Bone marrow smear
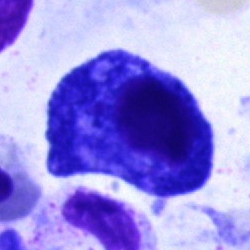 Q: What cell is this?
A: It is a plasma cell.